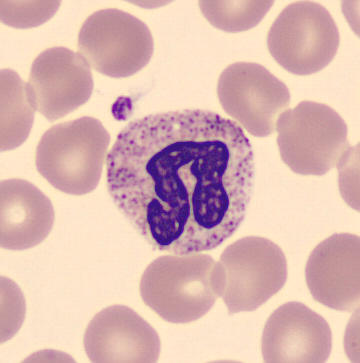 Image: CellaVision DM96. Peripheral blood film.
Q: What cell is this?
A: A stab cell.